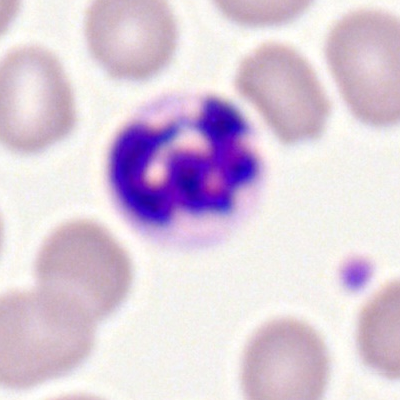The cell shown is a neutrophil (segmented).